Bone marrow smear; 250 by 250 pixels — 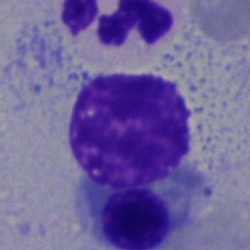Morphology — unidentifiable cell.